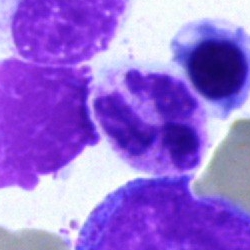 Bone marrow aspirate smear, cell at the center — polymorphonuclear neutrophil.